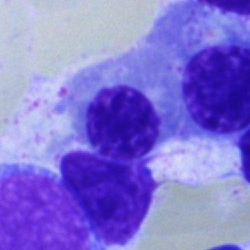Classification: erythroblast.